Bone marrow aspirate smear:
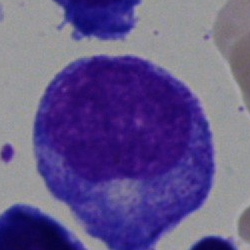 Cell type = progranulocyte.